Bone marrow aspirate smear; brightfield, 40× oil-immersion objective:
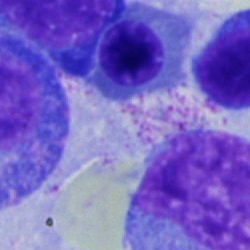
Q: Which cell type is shown here?
A: This is a monocyte.